Bone marrow smear:
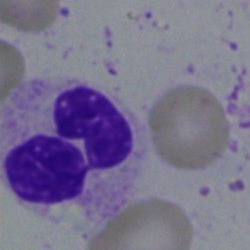 Q: What type of cell is this?
A: This is a neutrophil (segmented).